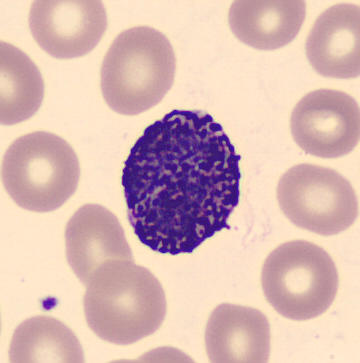 Q: What is shown here?
A: Basophil.

Acquisition: Peripheral blood film.